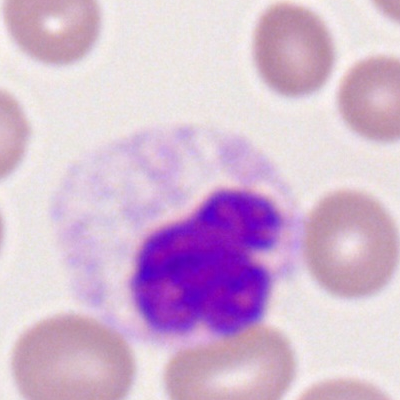

Morphology consistent with a segmented neutrophil.